Bone marrow smear · cropped around one cell.
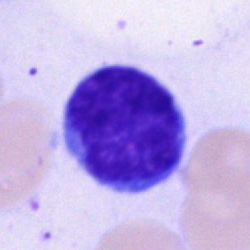Impression — lymphocyte.